Single-cell crop · bone marrow smear · brightfield, 40× oil-immersion objective:
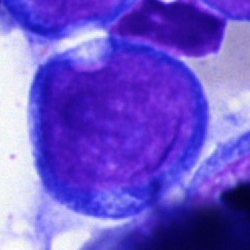 A blast cell.